Pappenheim-stained. Bone marrow smear:
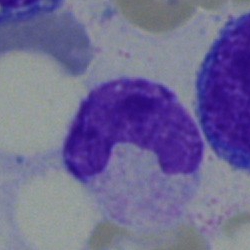Morphology consistent with a band neutrophil.